Bone marrow aspirate smear
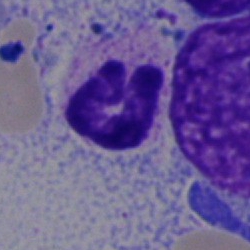 The cell shown is a segmented neutrophil.